Automated cell imaging (CellaVision DM96). 360 by 363 pixels. Peripheral blood film:
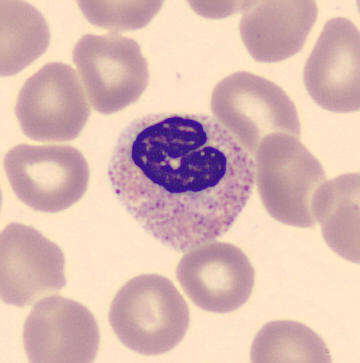The classification is stab cell.